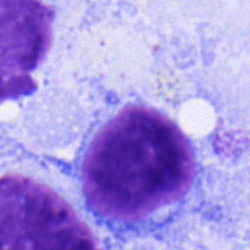Morphological class = lymphocyte.